250 by 250 pixels; bone marrow smear; brightfield, 40× oil-immersion objective — 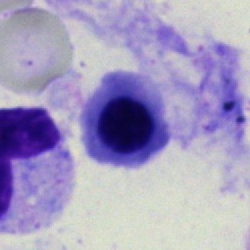Showing a nucleated red cell.